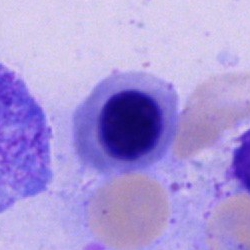Morphology consistent with a normoblast.